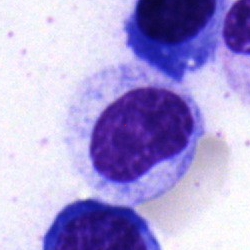
Specimen: bone marrow smear.
Morphological class: metamyelocyte.
Lineage: myeloid.